Bone marrow smear. Pappenheim-stained. Brightfield microscopy, 40× oil immersion: 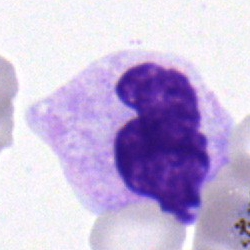
Cell: segmented neutrophil.